Bone marrow aspirate smear · 40× oil immersion · May-Grünwald-Giemsa/Pappenheim stain: 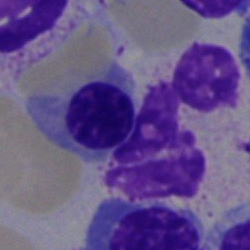
Morphological class: neutrophil (segmented).